Brightfield microscopy, 40× oil immersion. Field centered on one cell. Bone marrow aspirate smear — 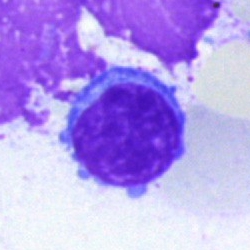Specimen: bone marrow aspirate smear.
Morphological class: lymphocyte.
Lineage: lymphoid.